May-Grünwald-Giemsa stain; bone marrow smear:
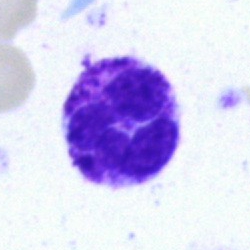 The cell type is polymorphonuclear neutrophil.